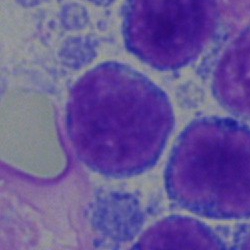

Bone marrow aspirate smear, cell at the center — lymphocyte.